Bone marrow smear — 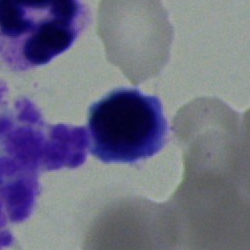Morphology consistent with a lymphocyte.